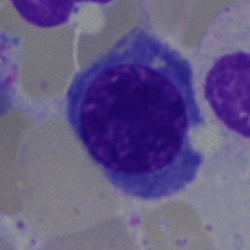 Cell type = erythroblast.